Bone marrow smear · cropped around one cell · 250×250 — 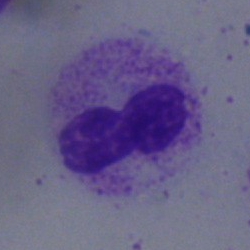Morphological class — neutrophil (segmented).